Bone marrow smear · May-Grünwald-Giemsa/Pappenheim stain · 40× objective, oil immersion — 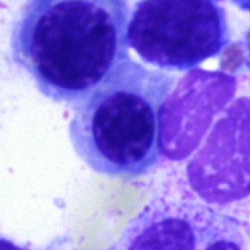 Impression → basophil.